250×250 px; bone marrow aspirate smear
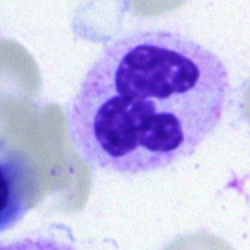Cell = polymorphonuclear neutrophil.